Bone marrow aspirate smear.
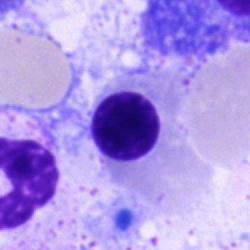 Cell: nucleated red blood cell.